40× objective, oil immersion; bone marrow aspirate smear; MGG-stained.
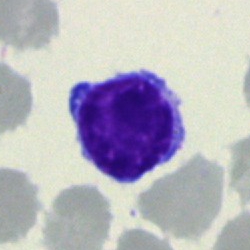
This is a lymphocyte.